Bone marrow aspirate smear.
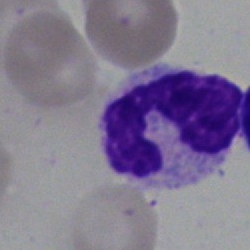Morphological class = polymorphonuclear neutrophil.